Bone marrow aspirate smear:
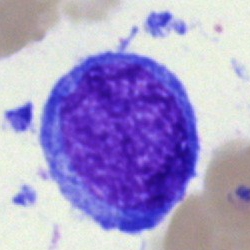 Impression → lymphocyte (immature).